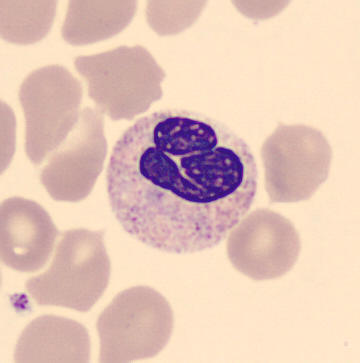This is a segmented neutrophil.